250×250 · bone marrow aspirate smear · field centered on one cell: 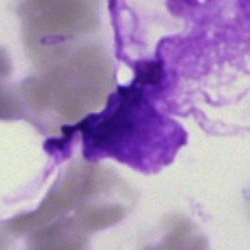This is an artifact.